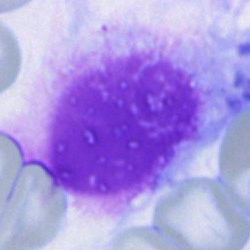
Morphology consistent with an artifact.